Single-cell crop; bone marrow aspirate smear: 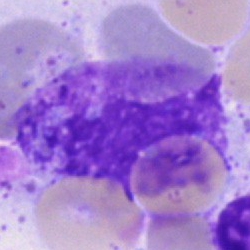
The cell type is artefact.